Cell of interest centered in the field · bone marrow aspirate smear · Pappenheim-stained:
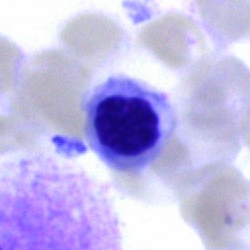 Morphological class — erythroblast.